Cell of interest centered in the field · bone marrow smear.
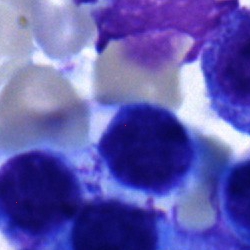 Impression — lymphocyte.